Image size 250×250; bone marrow smear; May-Grünwald-Giemsa/Pappenheim stain
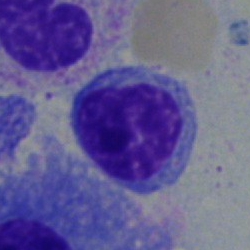

Specimen: bone marrow aspirate smear.
Cell: lymphocyte.
Lineage: lymphoid.